Bone marrow aspirate smear: 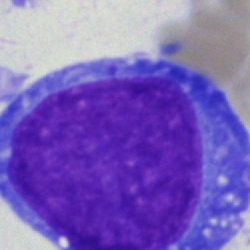Showing a blast.